Bone marrow aspirate smear; 250×250 — 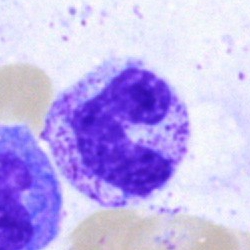

The cell shown is a neutrophil (band).